Bone marrow smear — 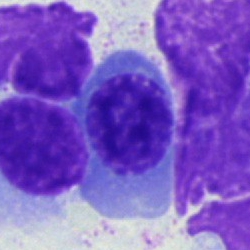 Q: What type of cell is this?
A: This is a normoblast.